Bone marrow aspirate smear · field centered on one cell — 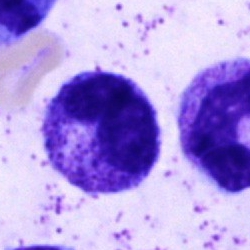

Morphology consistent with a metamyelocyte.